Bone marrow aspirate smear — 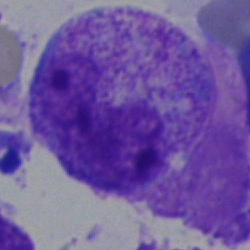 Morphological class = stab cell.